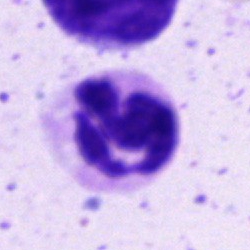 Single-cell crop from a bone marrow smear: polymorphonuclear neutrophil.